Peripheral blood smear
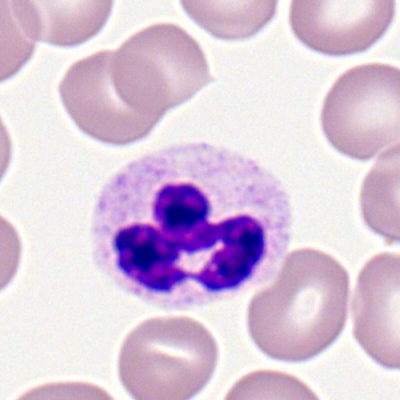
{"cell_type": "polymorphonuclear neutrophil", "lineage": "myeloid"}